Bone marrow aspirate smear:
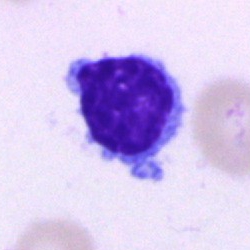

Q: What is shown here?
A: It is a lymphocyte.